Single-cell crop. Bone marrow smear.
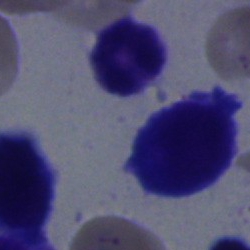

Cell at the center identified as a lymphocyte.